Bone marrow aspirate smear:
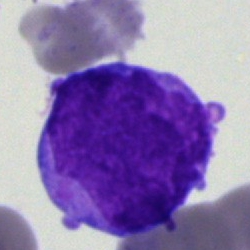

Impression — blast.